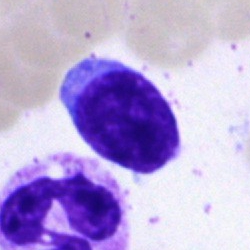 Cell type = lymphocyte.